Bone marrow aspirate smear
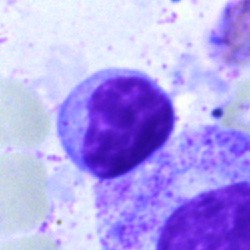The cell shown is a lymphocyte.